Bone marrow smear — 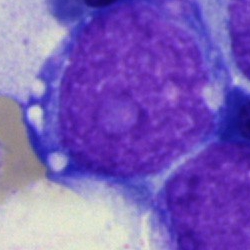
Morphology → blast.